Bone marrow aspirate smear.
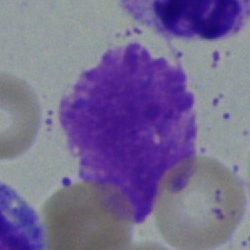
Morphology consistent with an artifact.